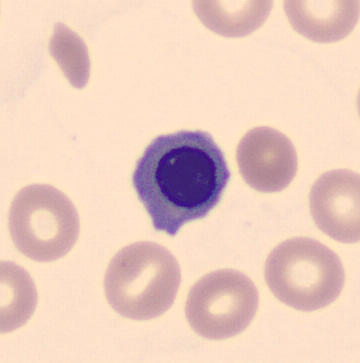
Image: Imaged on a CellaVision DM96 analyser. Peripheral blood smear.

{"cell_type": "erythroblast"}